Bone marrow aspirate smear. 40× oil immersion:
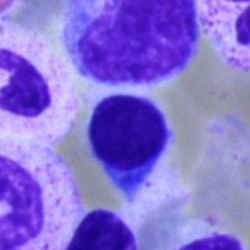

Morphology consistent with a lymphocyte.